Image size 400×400. Peripheral blood smear — 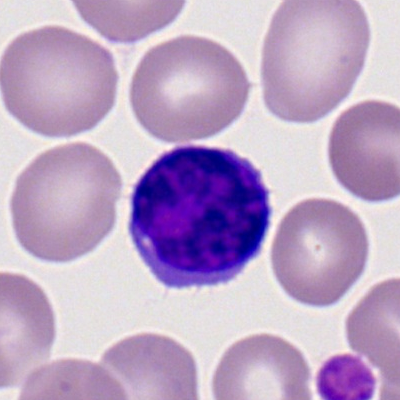 Specimen: peripheral blood film.
Classification: lymphocyte.